40× oil immersion · bone marrow aspirate smear · May-Grünwald-Giemsa stain — 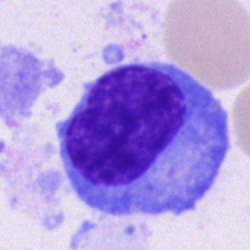

Morphology — plasma cell.